Bone marrow aspirate smear: 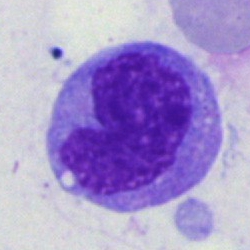 Cell at the center identified as a monocyte.